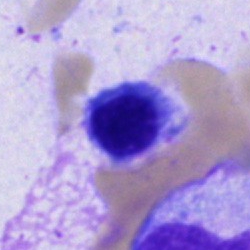 Cell type — nucleated red cell.